Bone marrow smear.
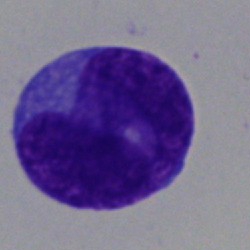 Specimen: bone marrow aspirate smear.
Morphological class: blast.